Bone marrow aspirate smear — 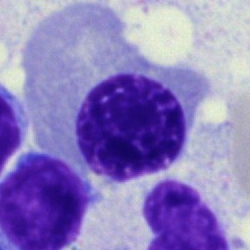

Morphology consistent with a nucleated red cell.